Bone marrow aspirate smear: 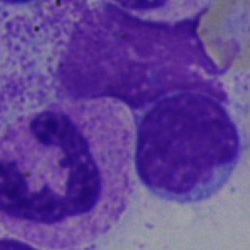Q: Identify the cell.
A: A neutrophil (segmented).